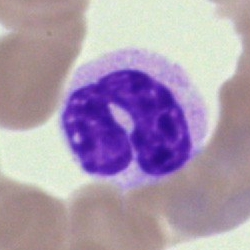
Q: What is the morphological classification of this cell?
A: This is a polymorphonuclear neutrophil.